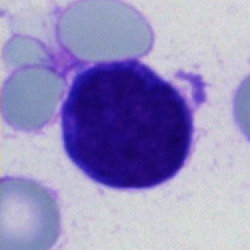 This is an unidentifiable cell.